Bone marrow smear — 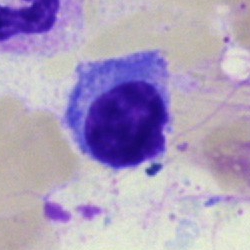
Q: What type of cell is this?
A: This is a lymphocyte.